Bone marrow smear. Brightfield, 40× oil-immersion objective.
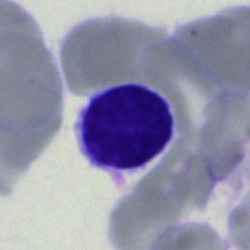Specimen: bone marrow aspirate smear.
Morphological class: lymphocyte.